40× objective, oil immersion. Bone marrow aspirate smear
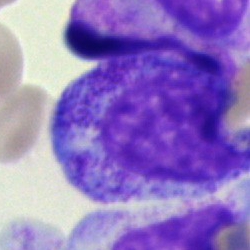 Cell at the center identified as a progranulocyte.